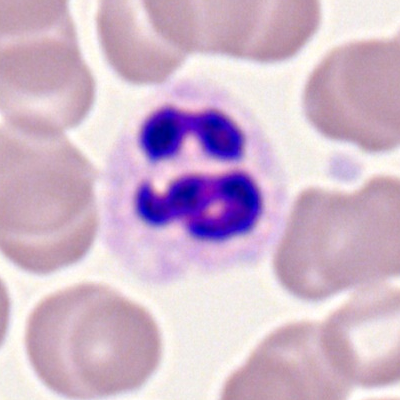Showing a neutrophil (segmented).